Single-cell crop · bone marrow aspirate smear:
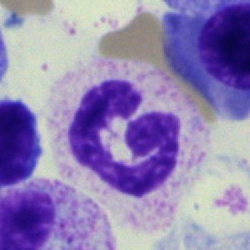 Q: Which cell type is shown here?
A: It is a neutrophil (segmented).